Bone marrow aspirate smear — 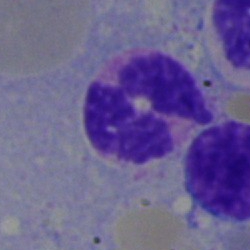

{"cell_type": "polymorphonuclear neutrophil"}